Bone marrow smear; May-Grünwald-Giemsa/Pappenheim stain; 40× objective, oil immersion:
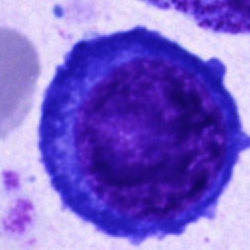
Morphological class — pronormoblast.